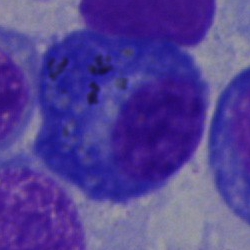
A plasma cell on a bone marrow smear.